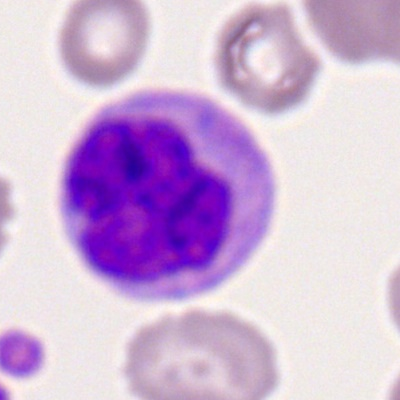
Morphological class: monocyte.